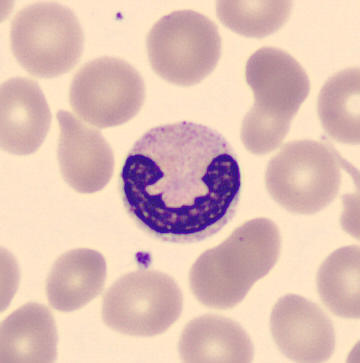

Peripheral blood film.

{"cell_type": "neutrophil (band)", "lineage": "myeloid"}